Peripheral blood film.
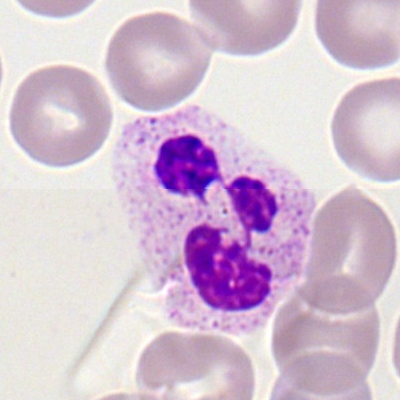Cell at the center identified as a neutrophil (segmented).